Bone marrow aspirate smear · brightfield microscopy, 40× oil immersion
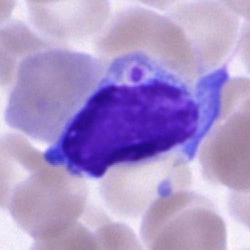 Showing a lymphocyte.